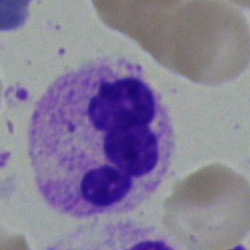
Specimen: bone marrow aspirate smear.
Morphological class: neutrophil (segmented).